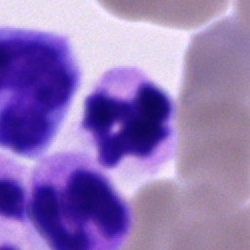
Morphology consistent with a segmented neutrophil.